Bone marrow smear
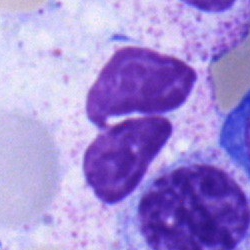

Specimen: bone marrow smear.
Cell: neutrophil (segmented).
Lineage: myeloid.